Bone marrow smear — 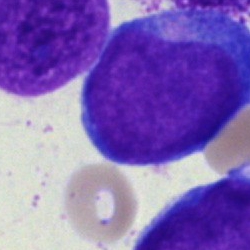
Morphological class = blast.